Bone marrow smear. Brightfield microscopy, 40× oil immersion:
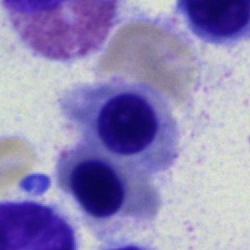
Q: What is the morphological classification of this cell?
A: It is a nucleated red cell.